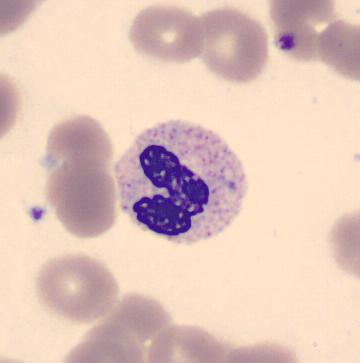

Peripheral blood film.
Impression — band-form neutrophil.